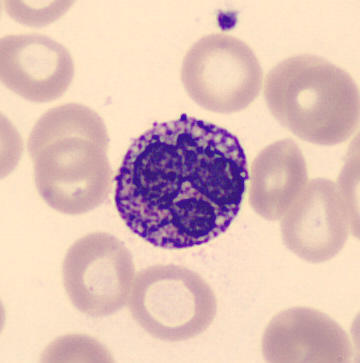
A basophilic granulocyte on a peripheral blood smear.